Bone marrow aspirate smear
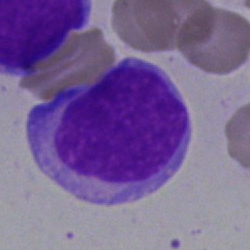Showing a blast.